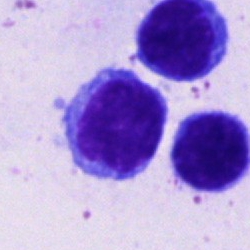

{"cell_type": "lymphocyte", "lineage": "lymphoid"}